Bone marrow aspirate smear; single-cell crop: 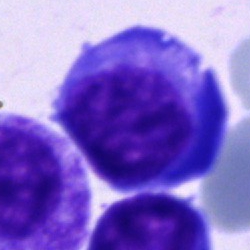 Q: What cell is this?
A: This is a blast.